Bone marrow aspirate smear.
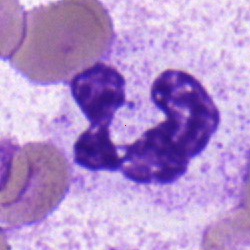
Morphology → neutrophil (segmented).